Bone marrow smear · 40× oil immersion
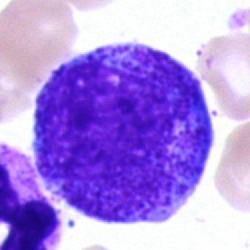 Specimen: bone marrow aspirate smear.
Cell: progranulocyte.
Lineage: myeloid.